Bone marrow aspirate smear — 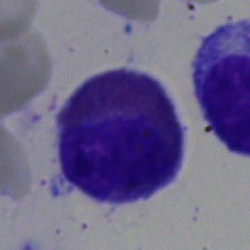
Specimen: bone marrow smear.
Morphological class: eosinophil.